Bone marrow aspirate smear. Brightfield, 40× oil-immersion objective:
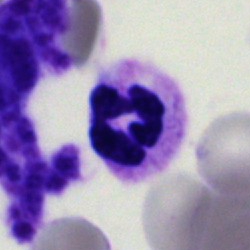

Q: What is shown here?
A: A polymorphonuclear neutrophil.